Bone marrow smear — 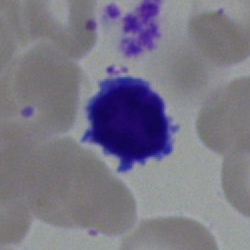
{"cell_type": "lymphocyte", "lineage": "lymphoid"}